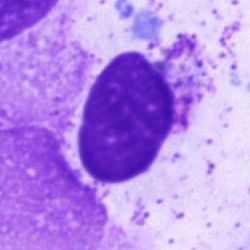Morphological class = artefact.